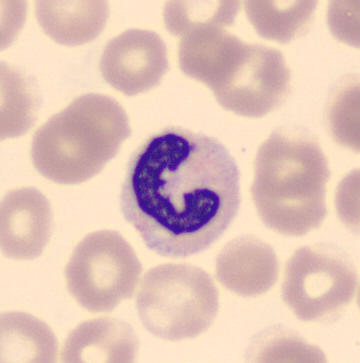

The cell is band neutrophil.

Peripheral blood smear.